Bone marrow aspirate smear — 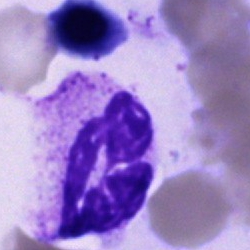 Cell at the center identified as a segmented neutrophil.